250×250 px; bone marrow smear.
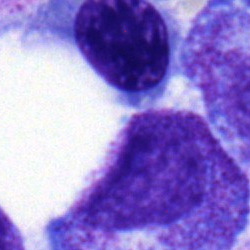Specimen: bone marrow aspirate smear.
Classification: normoblast.